Bone marrow aspirate smear — 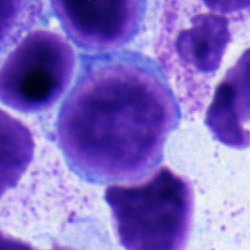Q: What type of cell is this?
A: Lymphocyte.